Bone marrow aspirate smear.
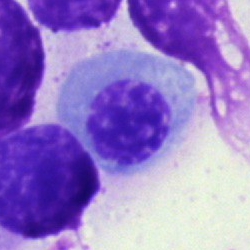

Specimen: bone marrow smear.
Classification: normoblast.
Lineage: erythroid.